Bone marrow smear · May-Grünwald-Giemsa/Pappenheim stain · cropped around one cell:
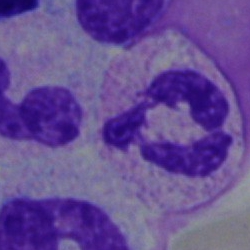 Impression — segmented neutrophil.